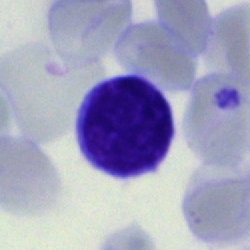Specimen: bone marrow aspirate smear.
Cell type: lymphocyte.
Lineage: lymphoid.